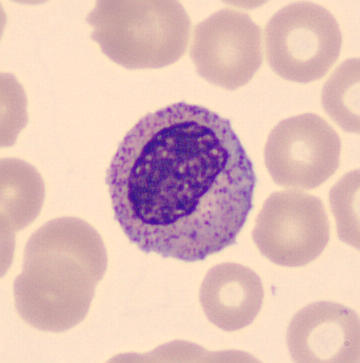Impression — myelocyte.